Cropped around one cell; bone marrow aspirate smear: 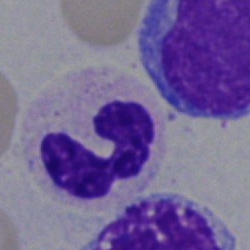

{"cell_type": "polymorphonuclear neutrophil", "lineage": "myeloid"}